Brightfield, 40× oil-immersion objective. 250 by 250 pixels. Bone marrow smear
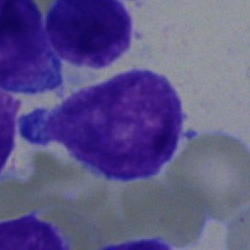
Q: What is the morphological classification of this cell?
A: A blast cell.